Bone marrow aspirate smear. 40× oil immersion
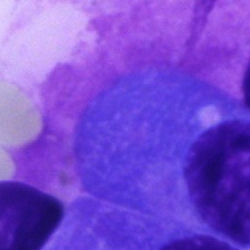 Q: Identify the cell.
A: Plasma cell.